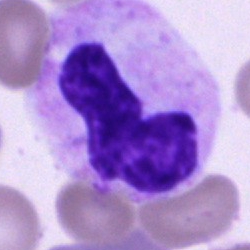The cell shown is a segmented neutrophil.